Bone marrow smear · Pappenheim-stained.
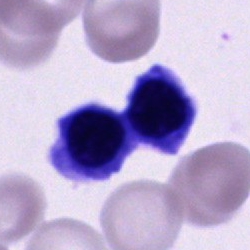 Cell type = unidentifiable cell.